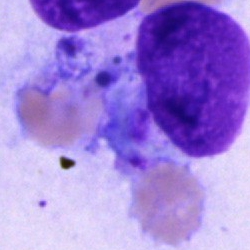Bone marrow aspirate smear, cell at the center — artefact.